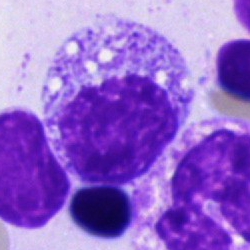
Q: What cell is this?
A: A myelocyte.